Bone marrow smear — 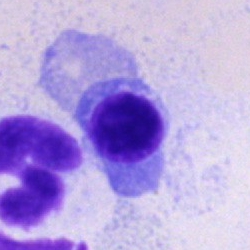

Cell = nucleated red blood cell.